May-Grünwald-Giemsa stain; bone marrow smear
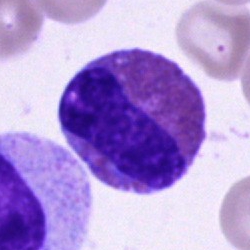 Cell at the center identified as an eosinophil.